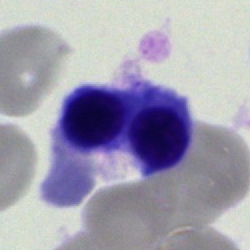
The classification is nucleated red cell.